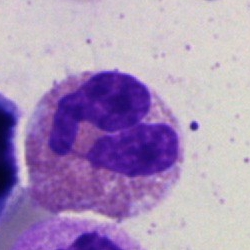Q: What cell is this?
A: This is an eosinophil.